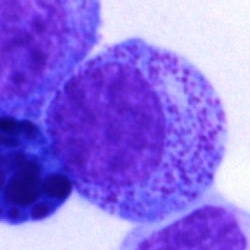

This is a progranulocyte.